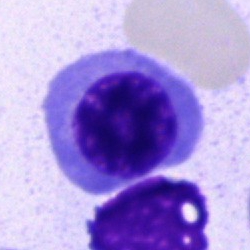 Q: What is shown here?
A: A nucleated red cell.